Bone marrow smear: 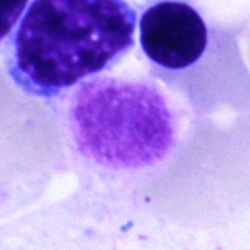

This is an artefact.